Bone marrow smear — 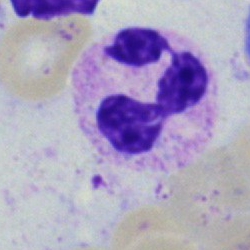 Cell type: neutrophil (segmented).